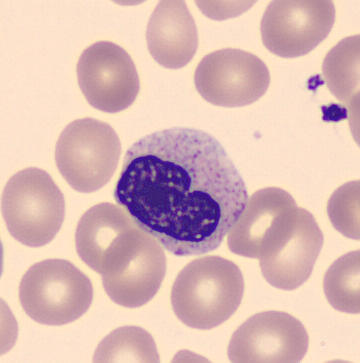

A metamyelocyte.

Acquisition: May Grünwald-Giemsa stain; field centered on one cell; peripheral blood film.